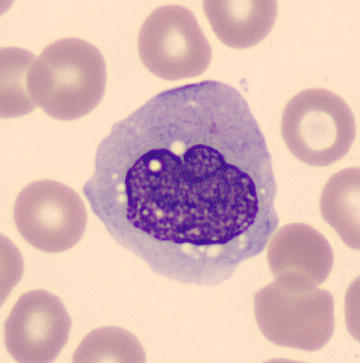
Peripheral blood smear. Cell type = monocyte.